Image size 250×250. Bone marrow smear
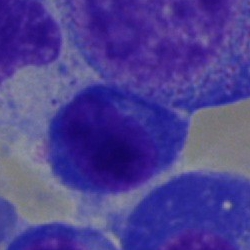

Classification — plasmacyte.